Bone marrow smear; 250×250.
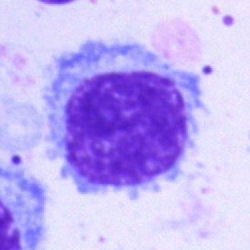Q: What type of cell is this?
A: It is a lymphocyte.